Peripheral blood film · cropped around one cell — 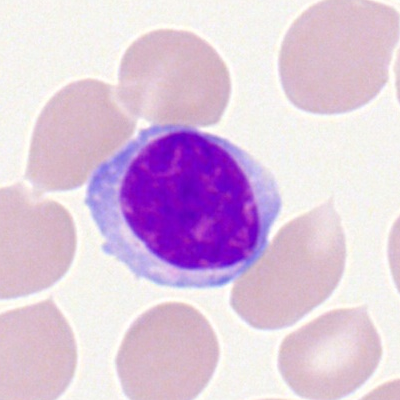 Cell at the center identified as a lymphocyte.